Bone marrow aspirate smear: 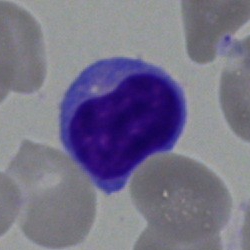Morphological class — lymphocyte.